Bone marrow smear. Brightfield, 40× oil-immersion objective: 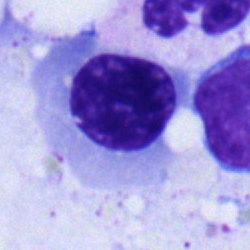Cell = erythroblast.